Bone marrow smear — 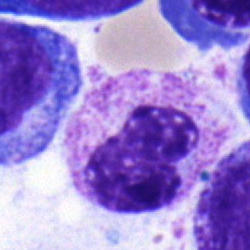Cell = segmented neutrophil.